250 by 250 pixels · bone marrow smear · brightfield microscopy, 40× oil immersion.
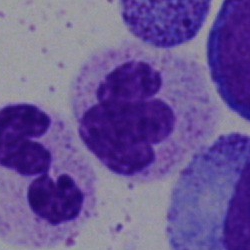
Impression — segmented neutrophil.